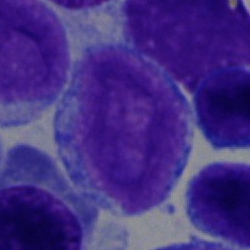Specimen: bone marrow smear.
Cell type: blast cell.